400×400 px. Peripheral blood smear.
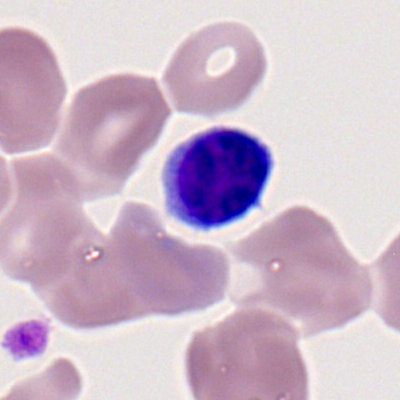The cell shown is a lymphocyte.